Bone marrow smear.
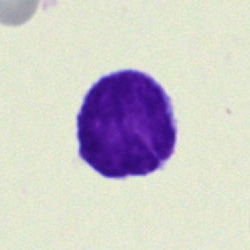Cell: lymphocyte.